Bone marrow smear: 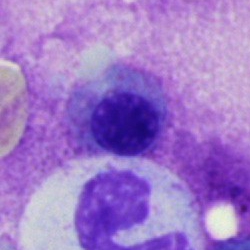
A nucleated red cell.